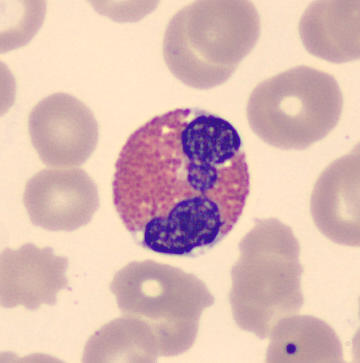 The cell is eosinophilic granulocyte.

Peripheral blood smear; May-Grünwald-Giemsa-stained.